Romanowsky stain. Peripheral blood film
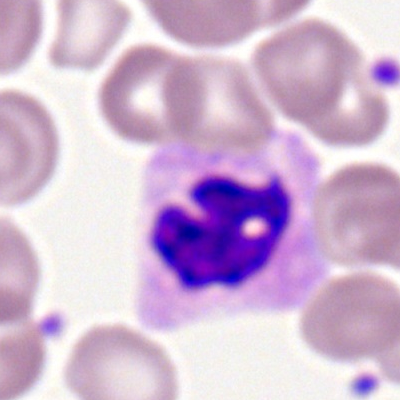

The classification is polymorphonuclear neutrophil.